Bone marrow aspirate smear; 250×250 px:
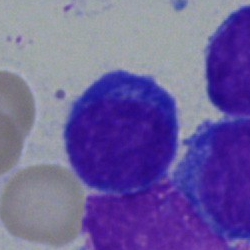This is a lymphocyte.